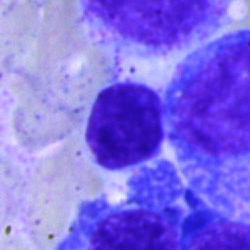Morphological class = lymphocyte.